40× oil immersion; bone marrow aspirate smear; image size 250×250
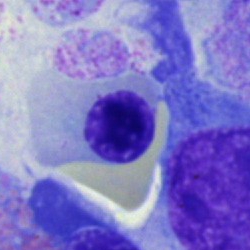
Q: What type of cell is this?
A: This is an erythroblast.